Bone marrow aspirate smear.
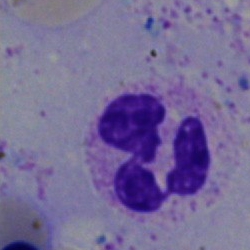
A polymorphonuclear neutrophil.